Image size 400×400. M8 digital microscope (Precipoint), 100× oil immersion. Peripheral blood smear: 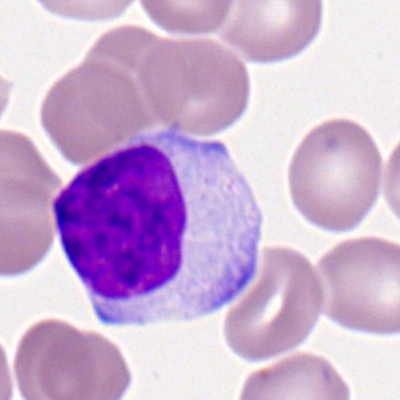Q: What is the morphological classification of this cell?
A: Typical lymphocyte.